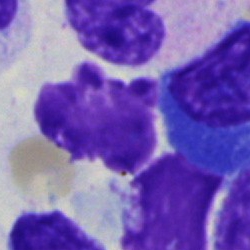 Showing an artifact.